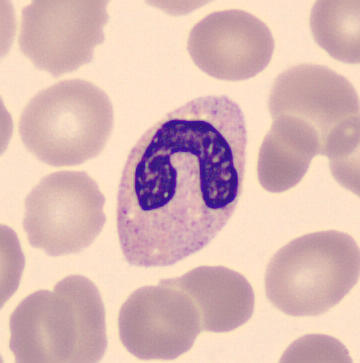

Specimen: peripheral blood film.
Cell: band-form neutrophil.
Lineage: myeloid.